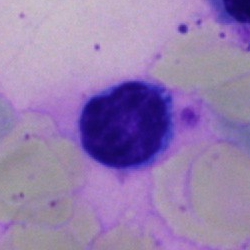 Q: Identify the cell.
A: Lymphocyte.